Bone marrow smear; brightfield, 40× oil-immersion objective.
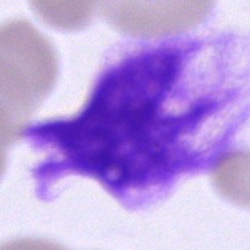 Q: What is shown here?
A: An artifact.